Bone marrow smear. Field centered on one cell: 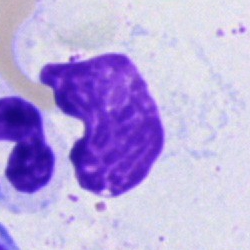
The cell shown is an artefact.